May-Grünwald-Giemsa/Pappenheim stain · bone marrow aspirate smear: 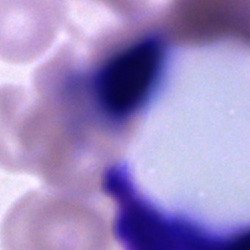 Cell = artifact.